Pappenheim-stained · bone marrow smear · 250×250 px:
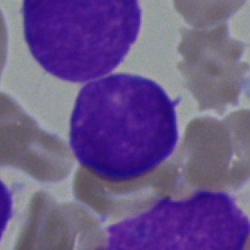Cell: blast.